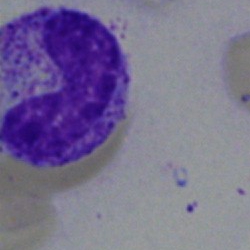

Q: What is shown here?
A: This is a band-form neutrophil.